Bone marrow aspirate smear: 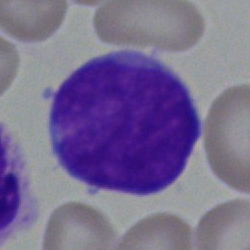Cell at the center identified as a blast.